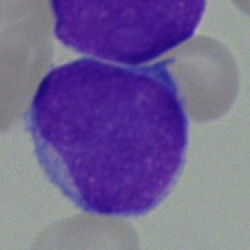

Classification: blast.